Bone marrow smear; May-Grünwald-Giemsa/Pappenheim stain; 250×250 px: 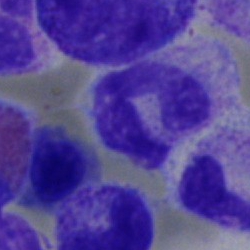

Specimen: bone marrow smear.
Cell: segmented neutrophil.